Bone marrow smear.
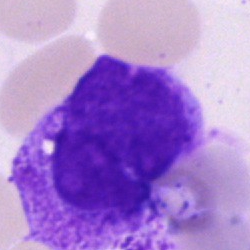Morphology → artifact.